40× oil immersion · bone marrow aspirate smear: 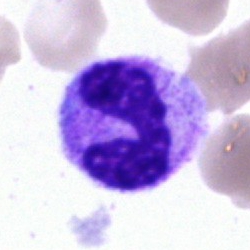

This is a neutrophil (segmented).